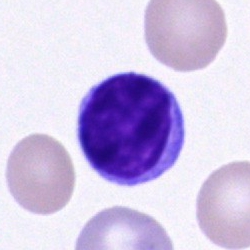Morphology → lymphocyte.